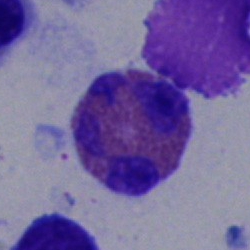 Bone marrow smear showing an eosinophilic granulocyte.